Bone marrow aspirate smear.
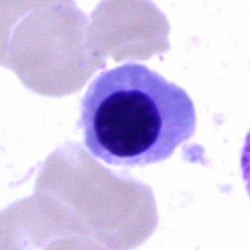
Cell: nucleated red cell.